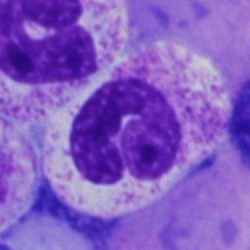 Q: What cell is this?
A: A polymorphonuclear neutrophil.